250 by 250 pixels · bone marrow smear · 40× oil immersion — 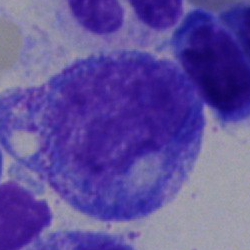

Cell type: progranulocyte.